Bone marrow aspirate smear:
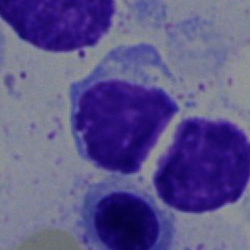Cell type — lymphocyte.